Bone marrow smear
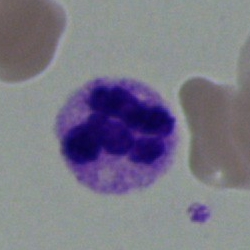Specimen: bone marrow aspirate smear.
Morphological class: polymorphonuclear neutrophil.
Lineage: myeloid.